Bone marrow aspirate smear:
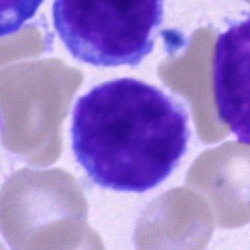
Cell: lymphocyte.